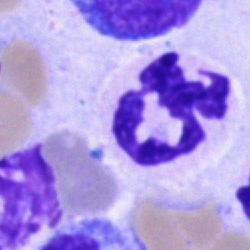
Polymorphonuclear neutrophil.